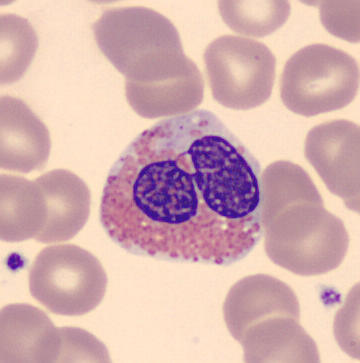 Peripheral blood smear · 360×363. Showing an eosinophil.